MGG-stained; field centered on one cell; bone marrow aspirate smear:
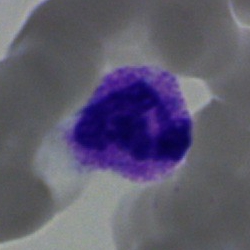

This is a neutrophil (segmented).